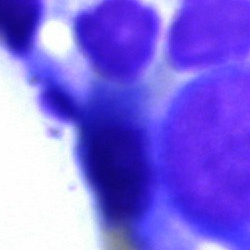Q: What is shown here?
A: An artifact.